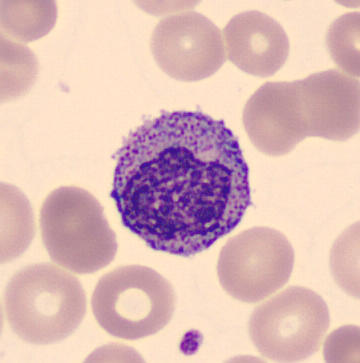 Q: What is this?
A: It is a myelocyte.
Peripheral blood smear; automated cell imaging (CellaVision DM96); MGG-stained.